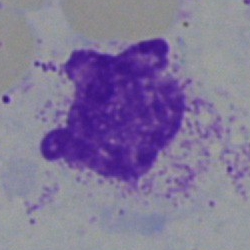An artifact on a bone marrow smear.